Bone marrow smear — 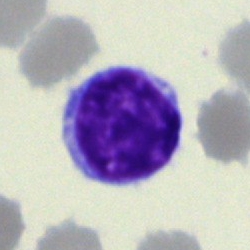Specimen: bone marrow smear.
Cell type: lymphocyte.
Lineage: lymphoid.